Field centered on one cell; bone marrow aspirate smear; 40× oil immersion — 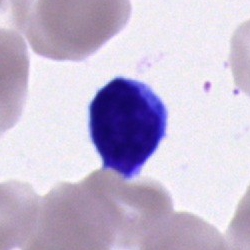
Q: What is shown here?
A: Lymphocyte.